40× objective, oil immersion · bone marrow aspirate smear: 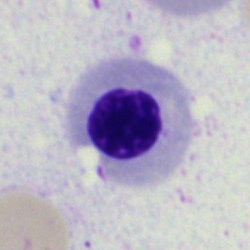
Q: What is the morphological classification of this cell?
A: A normoblast.